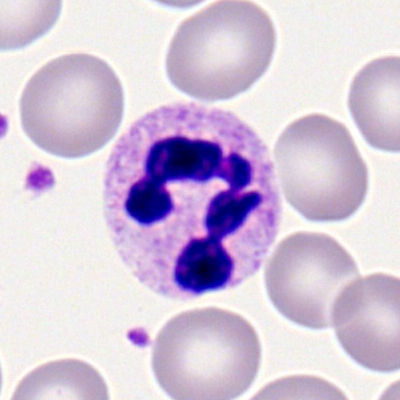 Morphology → neutrophil (segmented).